Field centered on one cell. Bone marrow aspirate smear:
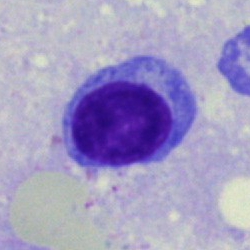

Morphological class: lymphocyte.